Bone marrow aspirate smear — 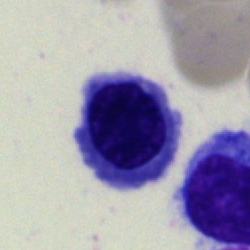
Showing a nucleated red blood cell.